Image size 250×250; bone marrow smear; 40× objective, oil immersion:
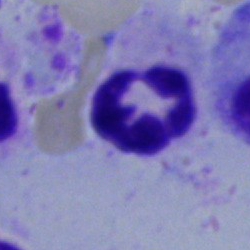

Showing a polymorphonuclear neutrophil.